250×250; May-Grünwald-Giemsa/Pappenheim stain; bone marrow smear.
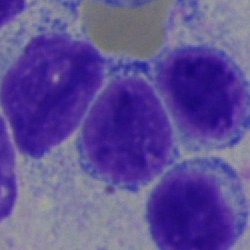 Showing a lymphocyte.